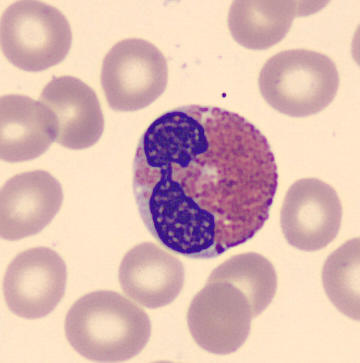 Peripheral blood film.

Q: What is shown here?
A: An eosinophil.